MGG-stained. Bone marrow aspirate smear.
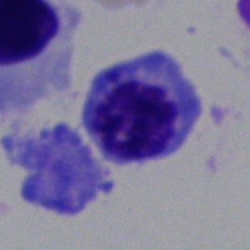
The classification is nucleated red cell.